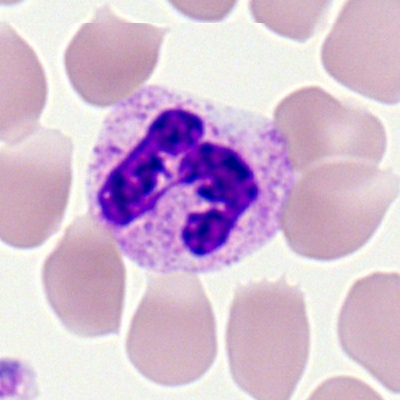Peripheral blood smear showing a segmented neutrophil.